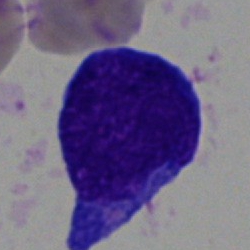Cell type — blast.